Bone marrow aspirate smear: 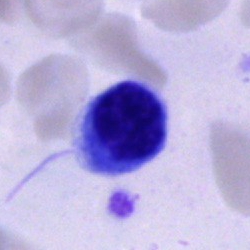

Lymphocyte.